250×250 px. Bone marrow aspirate smear. Cropped around one cell: 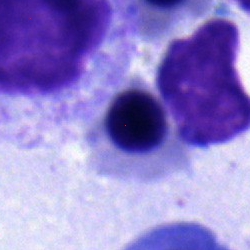
Showing a nucleated red cell.